250×250. Bone marrow aspirate smear. Brightfield microscopy, 40× oil immersion:
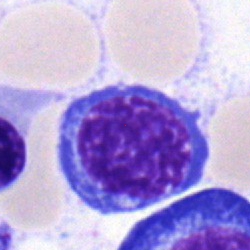

Morphological class: nucleated red blood cell.